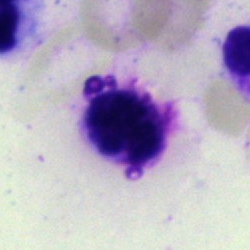An artefact.